Bone marrow aspirate smear.
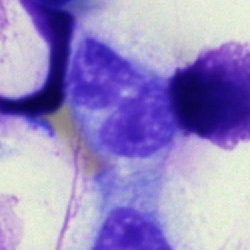The cell type is band-form neutrophil.